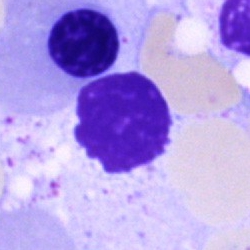 Classification — artefact.